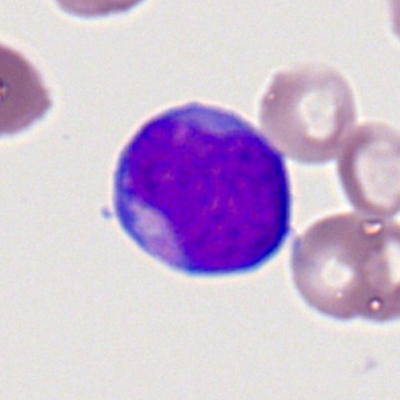

Q: Identify the cell.
A: This is a myeloblast.